Peripheral blood smear:
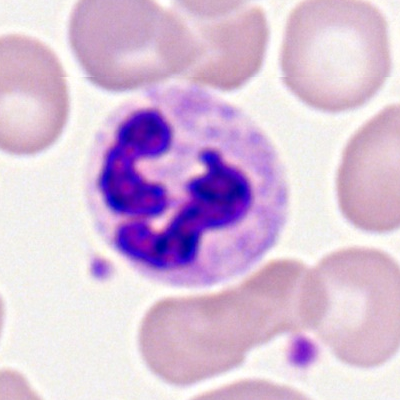
Morphology consistent with a segmented neutrophil.